Peripheral blood smear
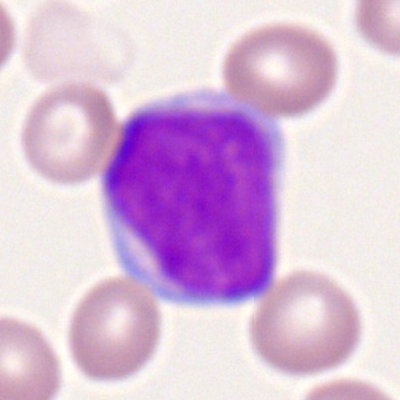 This is a lymphocyte.